Bone marrow aspirate smear; 250×250.
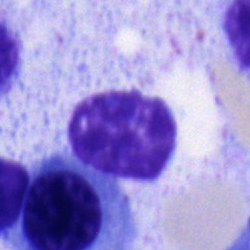

Impression → lymphocyte.